Bone marrow aspirate smear:
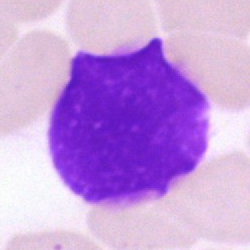
Showing an artifact.